Bone marrow aspirate smear: 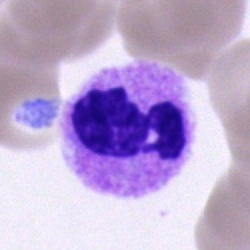 A neutrophil (segmented).